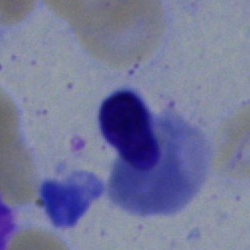Morphological class: normoblast.